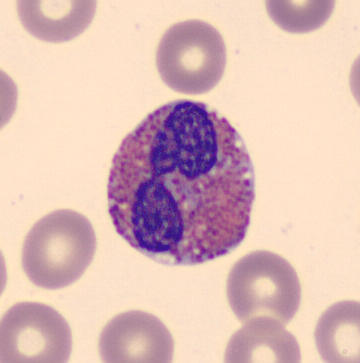 Showing an eosinophilic granulocyte. Preparation: 360×363 px · peripheral blood film · CellaVision DM96 digital cell image.